Bone marrow smear.
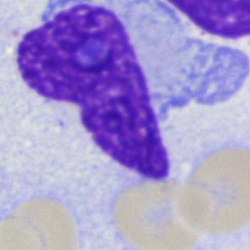

Morphology consistent with an artefact.